Brightfield microscopy, 40× oil immersion; May-Grünwald-Giemsa stain; bone marrow aspirate smear — 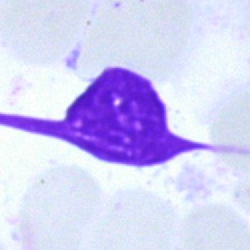Morphological class — artifact.